Pappenheim-stained; bone marrow smear: 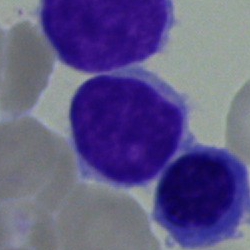
Q: What is the morphological classification of this cell?
A: This is a lymphocyte.